Bone marrow smear: 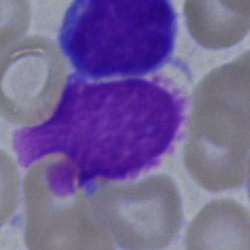

Cell type = lymphocyte.